Field centered on one cell; bone marrow aspirate smear; MGG-stained.
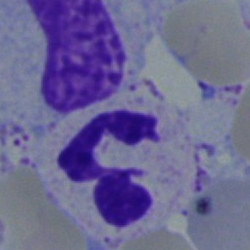 The classification is polymorphonuclear neutrophil.